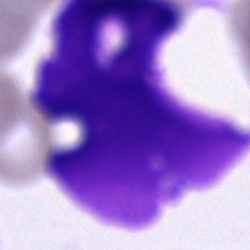

The cell type is artifact.